Bone marrow aspirate smear.
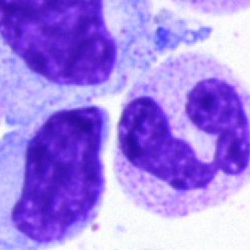 Showing a polymorphonuclear neutrophil.